Brightfield microscopy, 40× oil immersion · bone marrow smear:
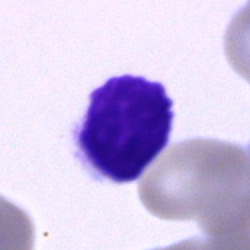Q: What is shown here?
A: A lymphocyte.